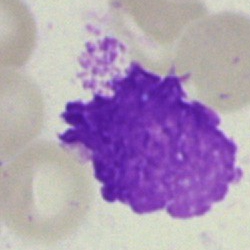 Q: What is shown here?
A: An artifact.